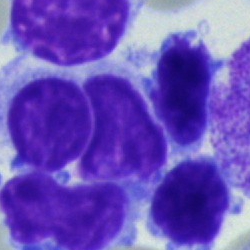
Lymphocyte.